Single-cell crop; bone marrow aspirate smear:
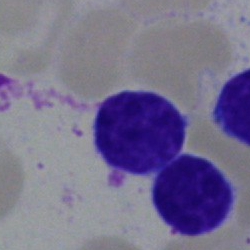

Impression → lymphocyte.